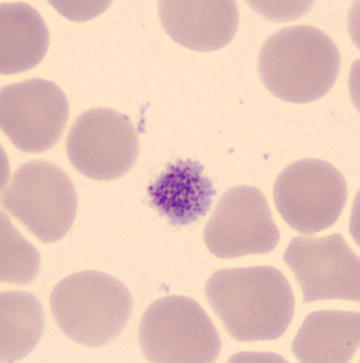
Morphology → platelet (thrombocyte).